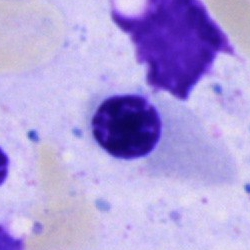 Morphological class — nucleated red cell.